Bone marrow aspirate smear
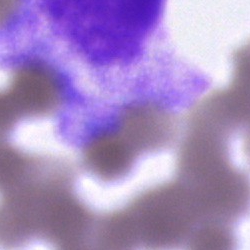
Morphology → artefact.